Peripheral blood film:
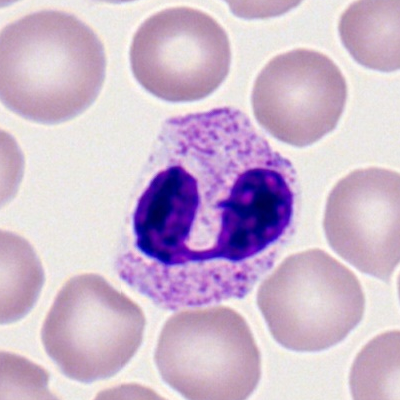
Specimen: peripheral blood smear.
Cell type: segmented neutrophil.
Lineage: myeloid.